Bone marrow smear:
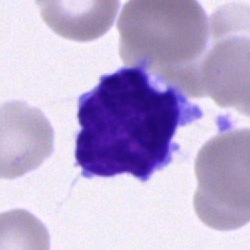

Cell at the center identified as a lymphocyte.